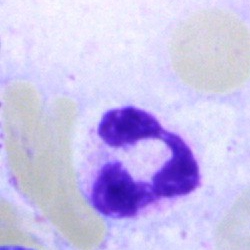

{"cell_type": "neutrophil (segmented)", "lineage": "myeloid"}